Bone marrow aspirate smear: 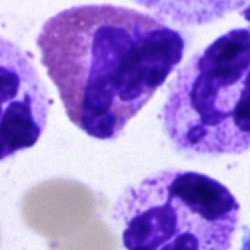

Cell type = eosinophilic granulocyte.